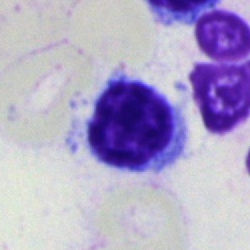

Showing a lymphocyte.